250×250 px · 40× oil immersion · bone marrow aspirate smear: 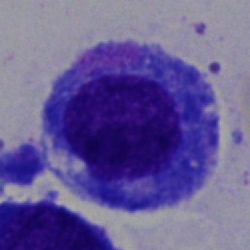 This is a progranulocyte.